Field centered on one cell. Bone marrow smear: 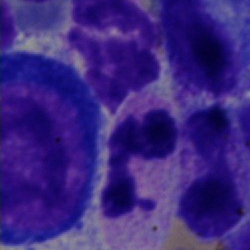 Q: What is the morphological classification of this cell?
A: It is a polymorphonuclear neutrophil.